Image size 250×250 · cropped around one cell · bone marrow aspirate smear
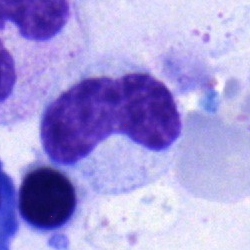
Q: What is the morphological classification of this cell?
A: It is a stab cell.